Bone marrow aspirate smear:
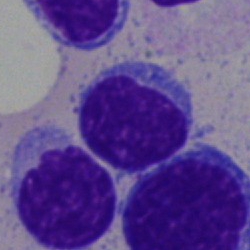The classification is lymphocyte.